Bone marrow smear: 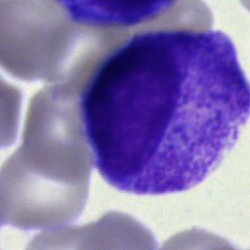

Showing a myelocyte.